250×250; bone marrow smear
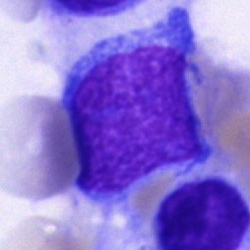

{"cell_type": "blast"}